Bone marrow aspirate smear. Image size 250×250:
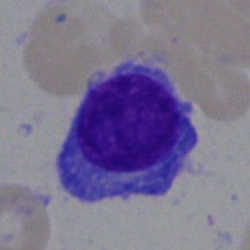

Q: What is the morphological classification of this cell?
A: It is a plasma cell.